Bone marrow smear · image size 250×250 · cropped around one cell
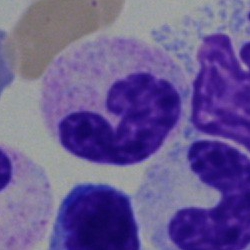 The cell shown is a band-form neutrophil.